Cropped around one cell; peripheral blood film; MGG stain.
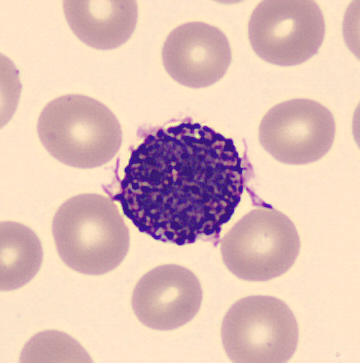

Specimen: peripheral blood film.
Cell: basophilic granulocyte.
Lineage: myeloid.